Image size 250×250; bone marrow aspirate smear; May-Grünwald-Giemsa/Pappenheim stain:
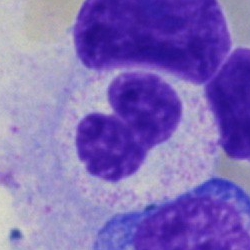Specimen: bone marrow aspirate smear.
Classification: band-form neutrophil.
Lineage: myeloid.